Bone marrow smear. 40× oil immersion
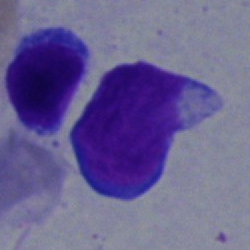

This is a lymphocyte.